Bone marrow smear.
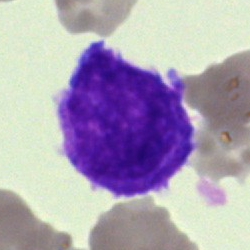 Cell — blast cell.